Field centered on one cell. May-Grünwald-Giemsa stain. Bone marrow smear — 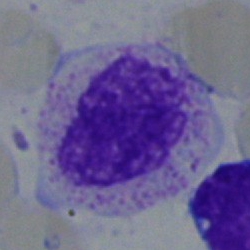

Q: What is shown here?
A: It is a myelocyte.